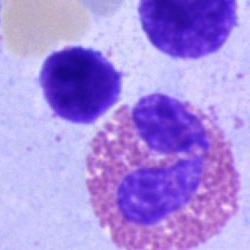

Specimen: bone marrow smear.
Morphological class: eosinophilic granulocyte.
Lineage: myeloid.